Cropped around one cell; bone marrow aspirate smear; 250×250: 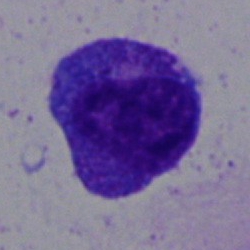Classification — progranulocyte.